Bone marrow smear.
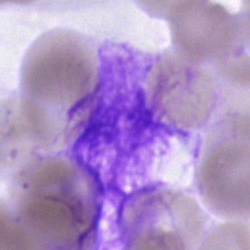 Cell at the center identified as an artefact.